May-Grünwald-Giemsa/Pappenheim stain · 40× oil immersion · bone marrow smear — 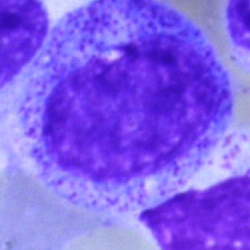

Morphological class — promyelocyte.